Peripheral blood smear:
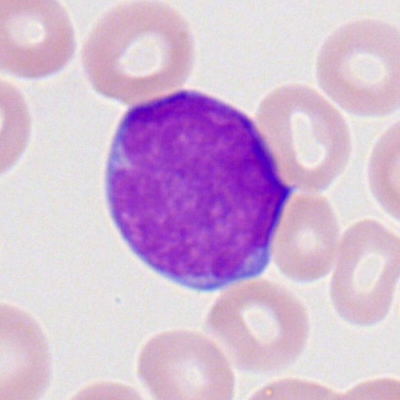

The cell shown is a myeloblast.